Peripheral blood smear
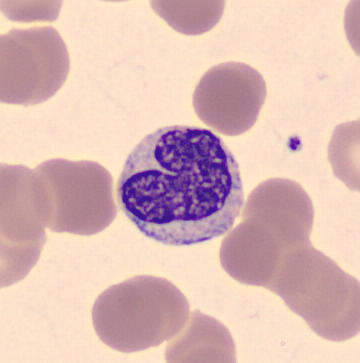A metamyelocyte.